Bone marrow aspirate smear
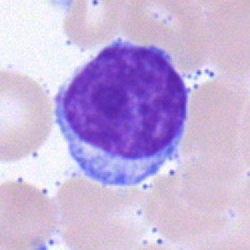

Specimen: bone marrow aspirate smear.
Morphological class: lymphocyte.